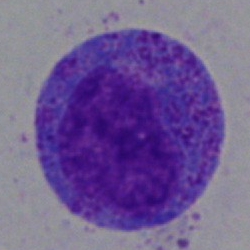 The cell is progranulocyte.